Peripheral blood smear.
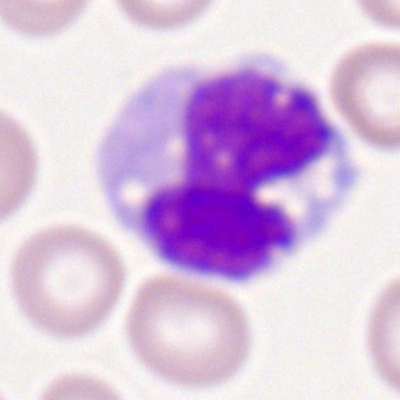 Specimen: peripheral blood film.
Classification: monocyte.
Lineage: myeloid.